Bone marrow smear; 250 by 250 pixels — 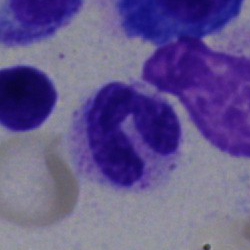 Cell at the center identified as a segmented neutrophil.